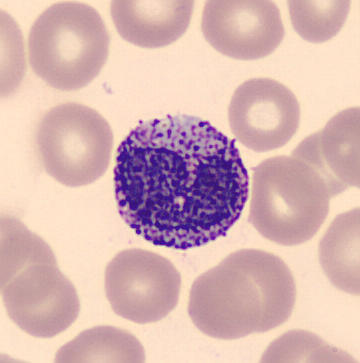 Cell at the center identified as a basophilic granulocyte.
Peripheral blood film. May Grünwald-Giemsa stain.